Bone marrow smear.
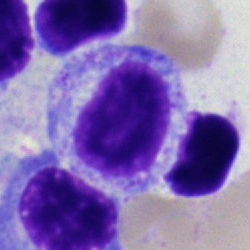
Morphology consistent with a myelocyte.